Bone marrow aspirate smear:
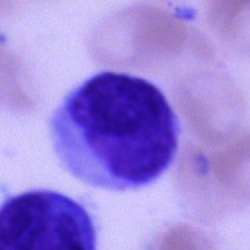

Classification — lymphocyte.